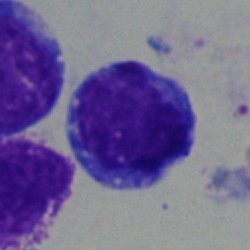
Q: What cell is this?
A: Lymphocyte.